Bone marrow smear · single-cell crop
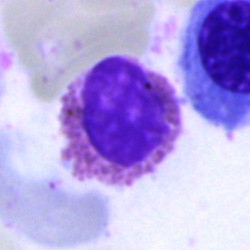 Eosinophilic granulocyte.